250 by 250 pixels. Bone marrow smear:
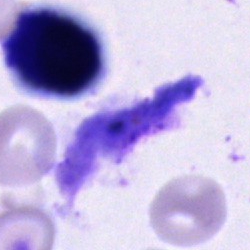

Cell type: unidentifiable cell.